Bone marrow aspirate smear
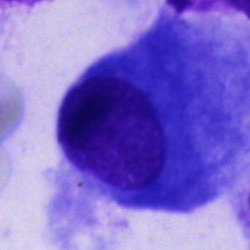
The cell type is other cell.